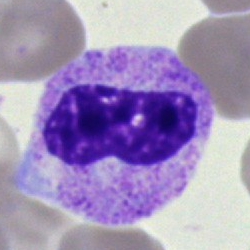

Specimen: bone marrow aspirate smear.
Classification: metamyelocyte.